Brightfield, 40× oil-immersion objective · cropped around one cell · bone marrow aspirate smear: 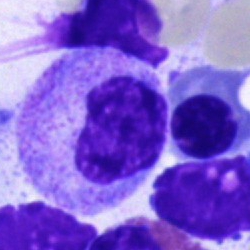 Classification: myelocyte.